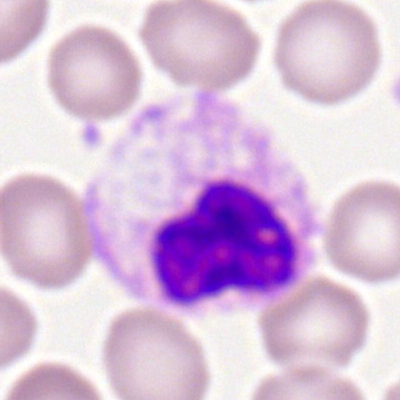

Morphology — segmented neutrophil.